Bone marrow smear — 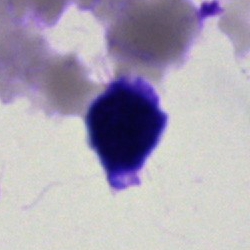

Cell — artifact.